Bone marrow aspirate smear:
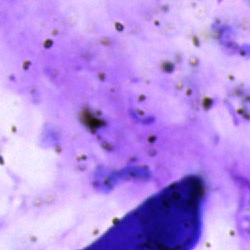 This is an artefact.